May-Grünwald-Giemsa stain. Bone marrow aspirate smear.
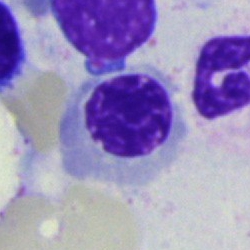A normoblast.